Bone marrow aspirate smear — 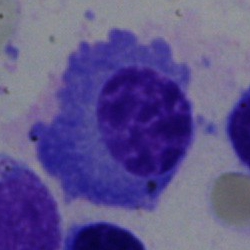Impression — plasmacyte.